Bone marrow aspirate smear.
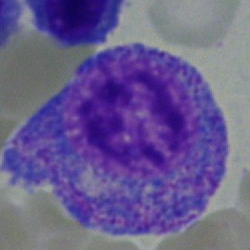 Specimen: bone marrow smear.
Classification: promyelocyte.